Bone marrow aspirate smear: 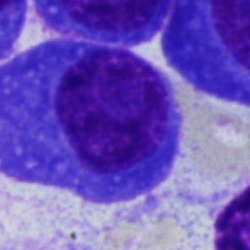Morphological class — plasmacyte.